Peripheral blood smear — 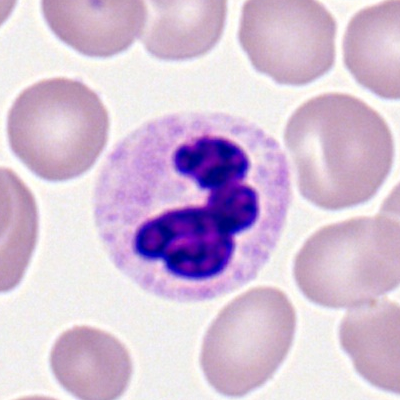 Q: Identify the cell.
A: Polymorphonuclear neutrophil.